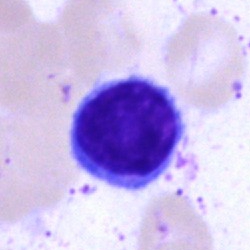
Morphological class: lymphocyte.